Bone marrow smear · brightfield microscopy, 40× oil immersion · May-Grünwald-Giemsa stain:
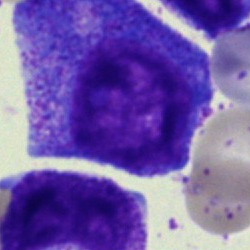

Q: What is shown here?
A: Progranulocyte.